250×250 px. Bone marrow aspirate smear. 40× objective, oil immersion:
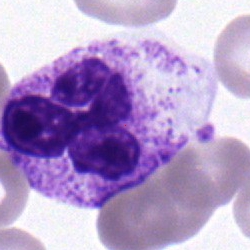

Impression → polymorphonuclear neutrophil.